Bone marrow smear:
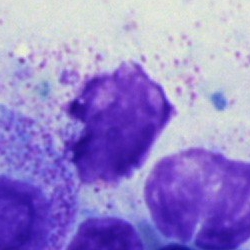

Classification = artifact.